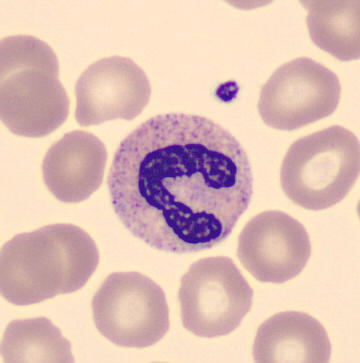

A stab cell on a peripheral blood smear.